Bone marrow aspirate smear · cell of interest centered in the field.
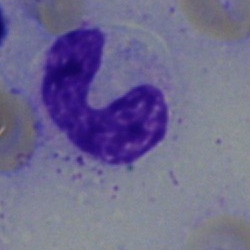
This is a band-form neutrophil.